Bone marrow aspirate smear: 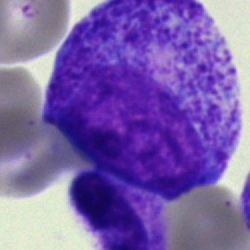Specimen: bone marrow aspirate smear.
Cell type: progranulocyte.
Lineage: myeloid.